Bone marrow smear.
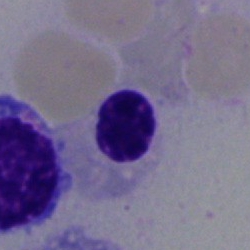 Q: Which cell type is shown here?
A: Nucleated red blood cell.